Bone marrow smear: 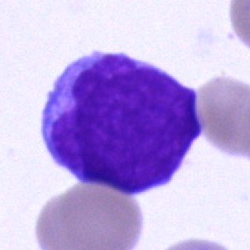 Cell type = blast cell.